Image size 250×250 · bone marrow aspirate smear · cropped around one cell: 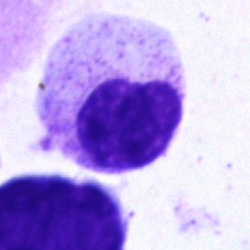The cell shown is a metamyelocyte.